Bone marrow aspirate smear.
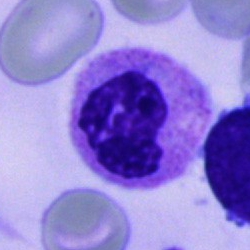

Classification = segmented neutrophil.